Bone marrow aspirate smear
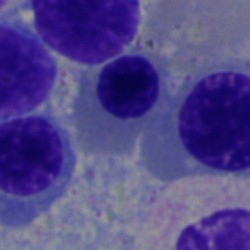Q: What is the morphological classification of this cell?
A: It is a nucleated red blood cell.